Bone marrow aspirate smear
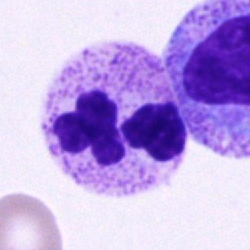 The cell shown is a segmented neutrophil.